250 by 250 pixels. Bone marrow smear. Pappenheim-stained: 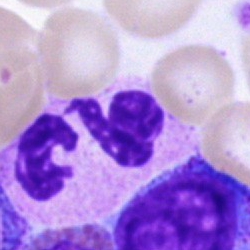 Specimen: bone marrow aspirate smear.
Cell: polymorphonuclear neutrophil.
Lineage: myeloid.